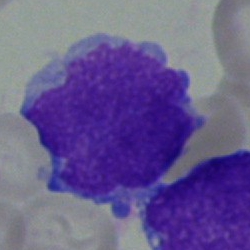Cell type: blast cell.